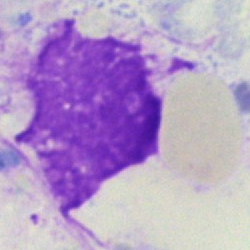

Bone marrow smear showing an artifact.